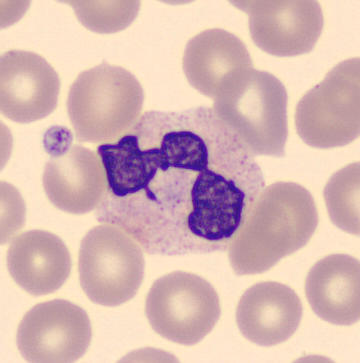

Q: What is shown here?
A: This is a polymorphonuclear neutrophil.